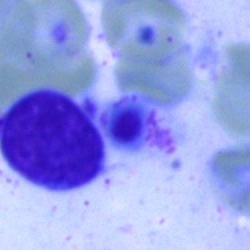Morphology → lymphocyte.